Bone marrow smear · Pappenheim-stained — 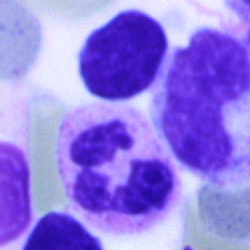 Specimen: bone marrow aspirate smear.
Cell: polymorphonuclear neutrophil.